Bone marrow smear
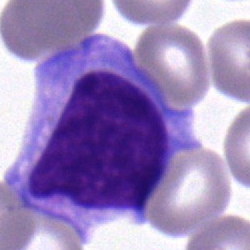 Morphological class = lymphocyte.